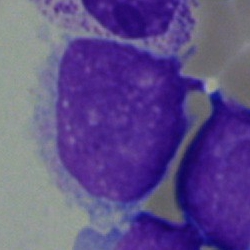Cell type — blast cell.